Bone marrow aspirate smear. 250×250. Brightfield microscopy, 40× oil immersion.
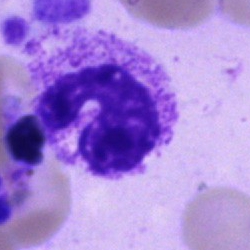Classification = neutrophil (segmented).